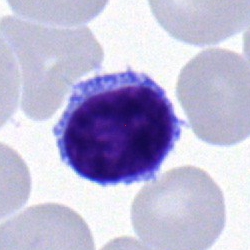Morphological class: lymphocyte.